Bone marrow smear:
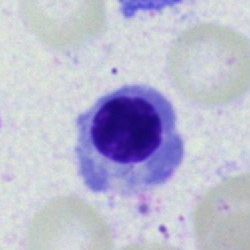Specimen: bone marrow smear.
Morphological class: erythroblast.
Lineage: erythroid.